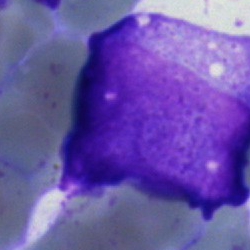
A blast on a bone marrow smear.